Bone marrow smear · 250×250 px.
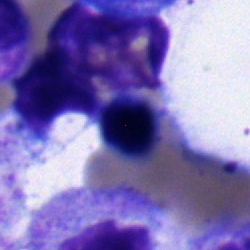 Cell at the center identified as an erythroblast.